Bone marrow aspirate smear:
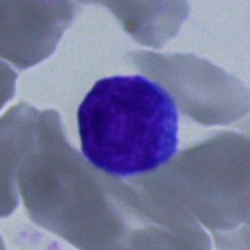 Classification: lymphocyte.